Bone marrow aspirate smear — 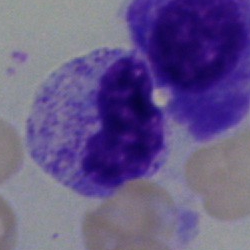

Morphological class — metamyelocyte.